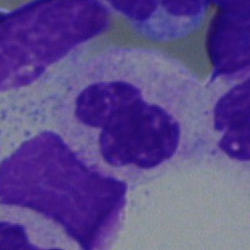 Impression — neutrophil (segmented).